40× oil immersion; bone marrow smear; single-cell crop
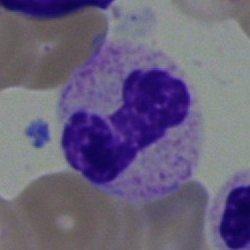

A neutrophil (segmented).